Bone marrow smear — 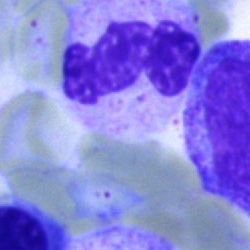

Specimen: bone marrow smear.
Morphological class: neutrophil (segmented).
Lineage: myeloid.